Bone marrow smear:
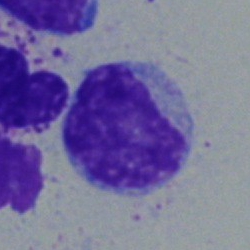 {"cell_type": "lymphocyte", "lineage": "lymphoid"}